Bone marrow aspirate smear · cell of interest centered in the field.
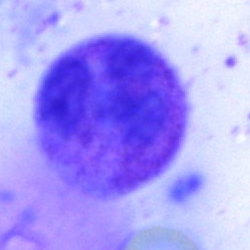

Segmented neutrophil.